250 by 250 pixels. Bone marrow aspirate smear.
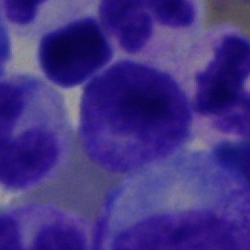 Q: What type of cell is this?
A: A myelocyte.